Single-cell crop; bone marrow smear:
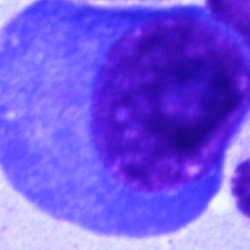

This is a plasma cell.